Bone marrow aspirate smear.
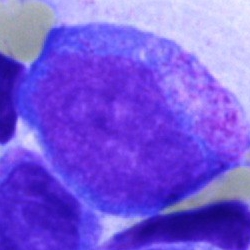 A promyelocyte.